Single-cell crop · brightfield microscopy, 40× oil immersion · bone marrow smear: 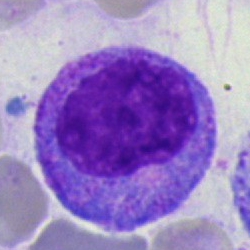 The classification is promyelocyte.